Bone marrow aspirate smear.
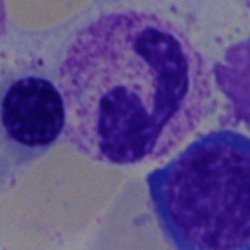 {"cell_type": "polymorphonuclear neutrophil", "lineage": "myeloid"}